Bone marrow aspirate smear
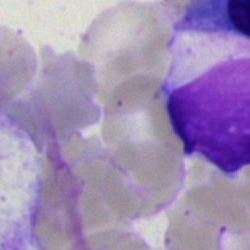

Impression — artifact.